Image size 250×250. Bone marrow smear — 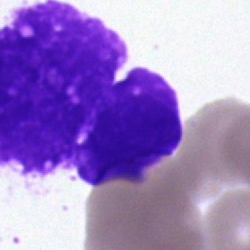 Cell type = artifact.